Bone marrow aspirate smear
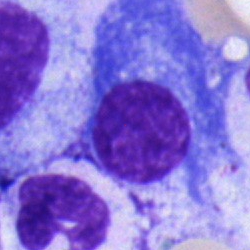
The cell is plasmacyte.